Bone marrow smear; cell of interest centered in the field; 40× oil immersion
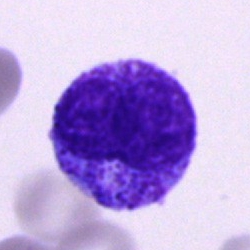
Cell at the center identified as a progranulocyte.